May-Grünwald-Giemsa/Pappenheim stain. Bone marrow aspirate smear. 250×250 px.
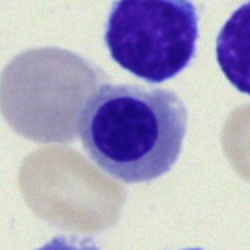 Cell — nucleated red cell.